Bone marrow smear:
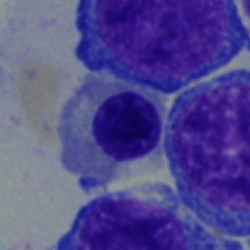
Cell type = nucleated red blood cell.